Bone marrow smear · brightfield, 40× oil-immersion objective.
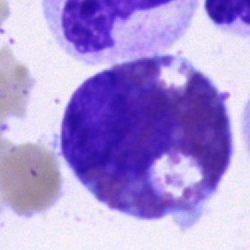

Specimen: bone marrow aspirate smear.
Classification: eosinophil.